Bone marrow aspirate smear — 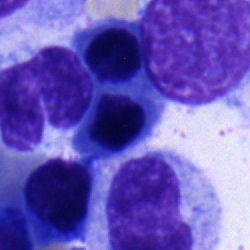
The cell type is erythroblast.